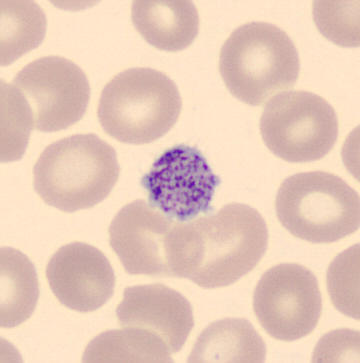

Specimen: peripheral blood smear.
Cell type: platelet.
360×363 px.